Bone marrow aspirate smear. Brightfield microscopy, 40× oil immersion. Single-cell crop — 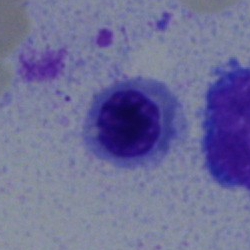The classification is nucleated red cell.